May-Grünwald-Giemsa/Pappenheim stain; bone marrow smear.
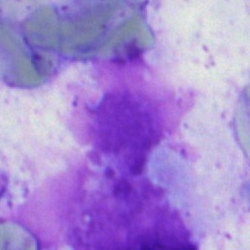

An artifact.